Bone marrow smear — 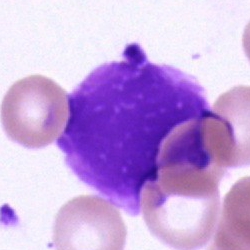

Q: What is shown here?
A: It is an artefact.